Bone marrow aspirate smear:
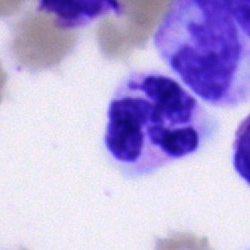
Cell type: segmented neutrophil.